Bone marrow aspirate smear — 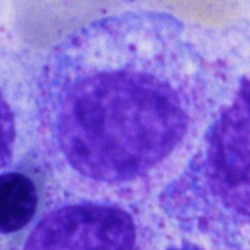

This is a progranulocyte.